Peripheral blood smear — 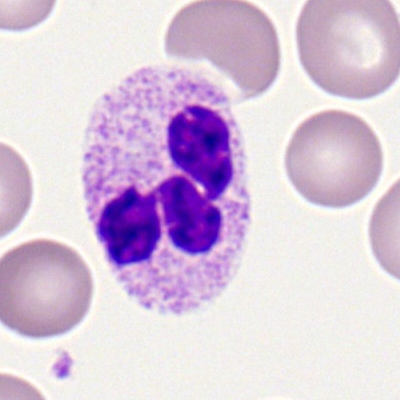

Q: What cell is this?
A: This is a polymorphonuclear neutrophil.